Bone marrow smear.
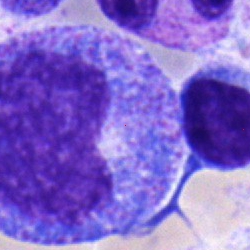

This is a promyelocyte.